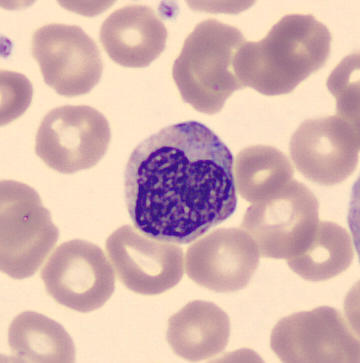
Specimen: peripheral blood smear.
Cell type: metamyelocyte.
Lineage: myeloid.